Bone marrow aspirate smear · cell of interest centered in the field:
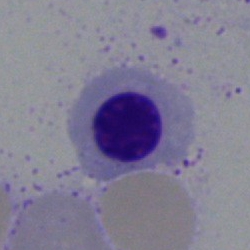Morphology consistent with a normoblast.